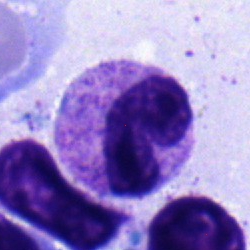 The cell shown is a band neutrophil.